Bone marrow aspirate smear — 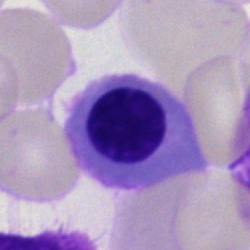

Cell: nucleated red cell.